Cell of interest centered in the field. Bone marrow smear
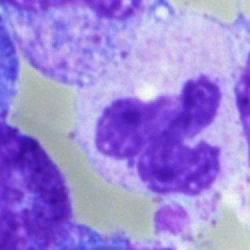
A band-form neutrophil.